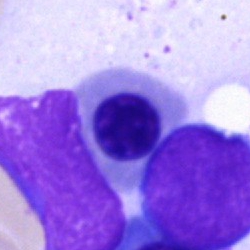 The cell is nucleated red blood cell.